Bone marrow aspirate smear. May-Grünwald-Giemsa stain — 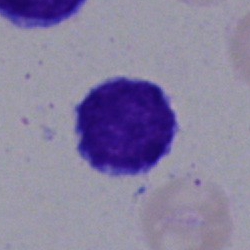Impression → lymphocyte.